Bone marrow aspirate smear. Pappenheim-stained: 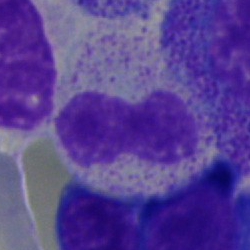

{"cell_type": "neutrophil (band)", "lineage": "myeloid"}